Bone marrow aspirate smear
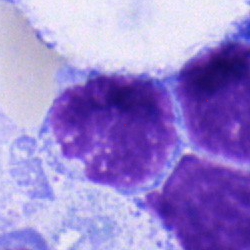The cell shown is a lymphocyte.